Cropped around one cell; Romanowsky-stained; peripheral blood film: 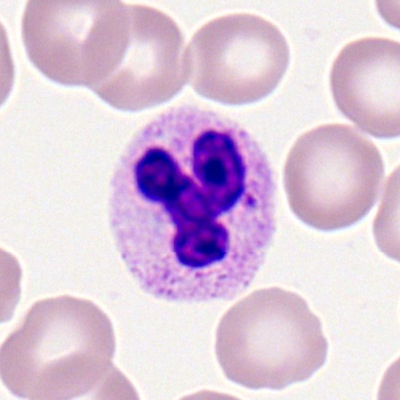
Cell — neutrophil (segmented).